Bone marrow smear:
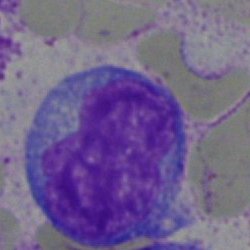
Specimen: bone marrow aspirate smear.
Morphological class: blast.